Bone marrow smear.
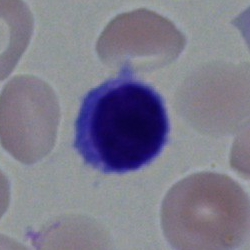
Specimen: bone marrow aspirate smear.
Cell type: erythroblast.